250×250 px; bone marrow smear:
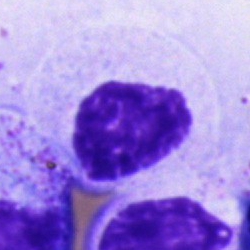Unidentifiable cell.